Bone marrow aspirate smear — 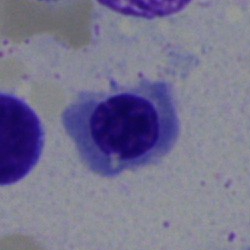Q: What is the morphological classification of this cell?
A: It is a nucleated red blood cell.